Bone marrow aspirate smear: 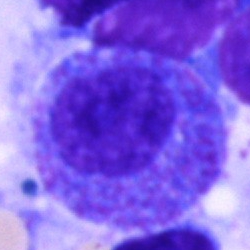
This is a promyelocyte.